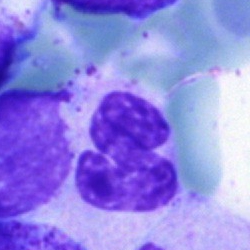

Cell: neutrophil (segmented).